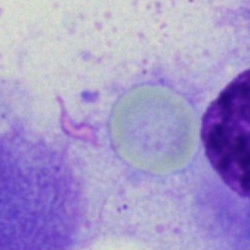

Cell: artefact.